Bone marrow smear — 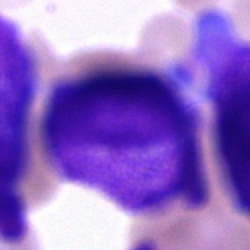The cell is unidentifiable cell.